Peripheral blood smear; image size 400×400; Romanowsky-stained
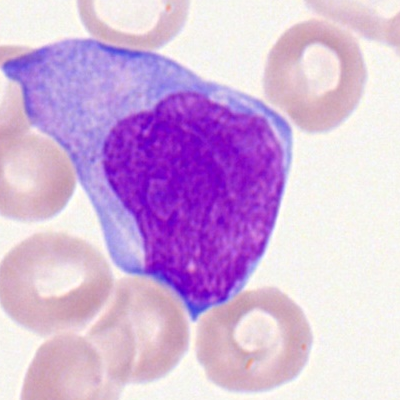Showing a myeloblast.